Bone marrow smear: 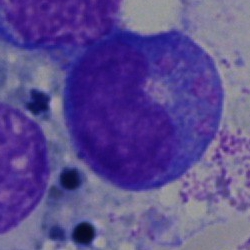
Q: What type of cell is this?
A: This is a promyelocyte.